Bone marrow smear:
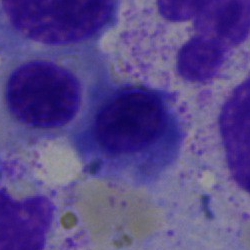 Q: What is the morphological classification of this cell?
A: It is a nucleated red cell.